Bone marrow aspirate smear:
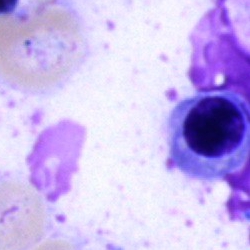Cell at the center identified as an erythroblast.